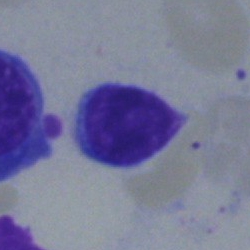Specimen: bone marrow smear.
Cell: lymphocyte.
Lineage: lymphoid.